Bone marrow aspirate smear: 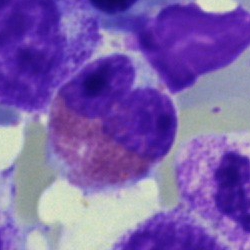

{"cell_type": "eosinophil", "lineage": "myeloid"}